Bone marrow smear. May-Grünwald-Giemsa stain
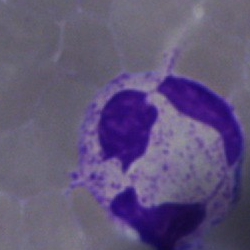
Showing a segmented neutrophil.